Field centered on one cell · bone marrow smear
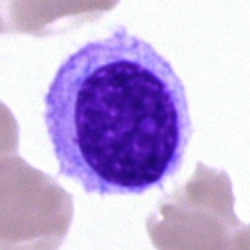 Cell type: hairy cell.